Bone marrow smear:
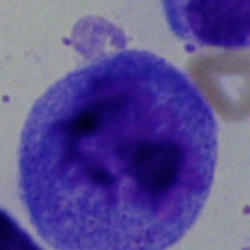
Cell = progranulocyte.